Bone marrow aspirate smear
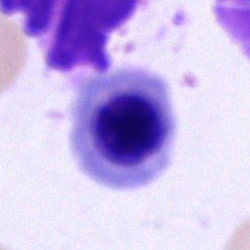Nucleated red blood cell.